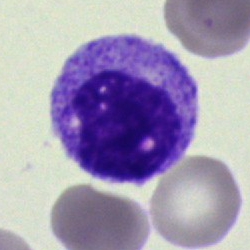
Q: What is the morphological classification of this cell?
A: It is a myelocyte.